40× objective, oil immersion; 250×250 px; bone marrow aspirate smear — 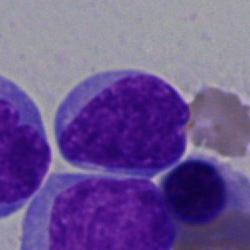Specimen: bone marrow aspirate smear.
Cell: blast.